Bone marrow smear — 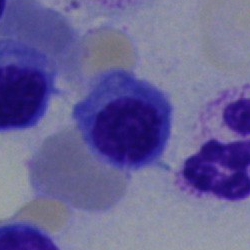 Cell type = erythroblast.